Bone marrow aspirate smear:
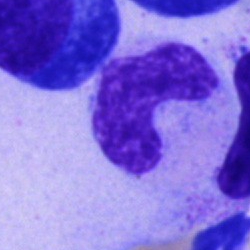 The morphological class is stab cell.